Field centered on one cell; bone marrow smear:
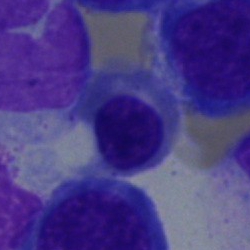
Specimen: bone marrow smear.
Cell type: nucleated red cell.
Lineage: erythroid.